Bone marrow smear:
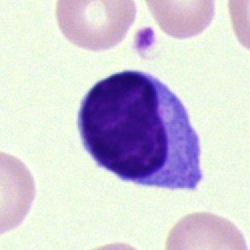

The cell shown is a lymphocyte.